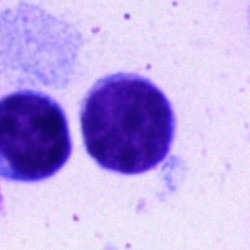 Q: Which cell type is shown here?
A: It is a lymphocyte.